400 by 400 pixels. Romanowsky-stained. Peripheral blood smear
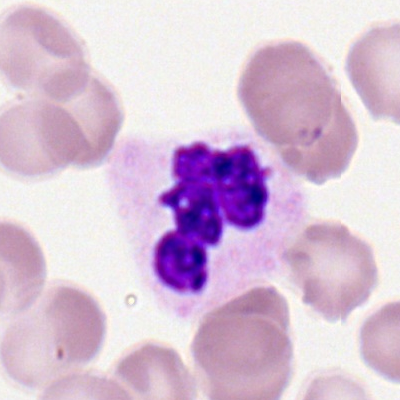 Q: What is the morphological classification of this cell?
A: This is a polymorphonuclear neutrophil.